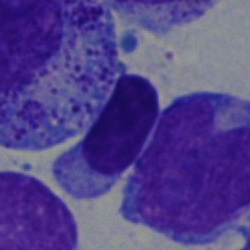

Blast cell.